Bone marrow smear. 40× objective, oil immersion. Cell of interest centered in the field:
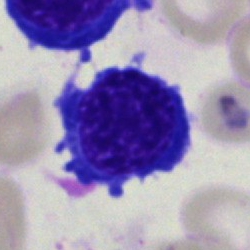 Impression → nucleated red cell.